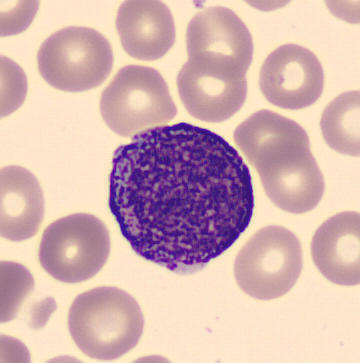
Promyelocyte.